MGG-stained; bone marrow aspirate smear — 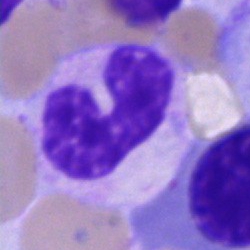Morphology consistent with a stab cell.